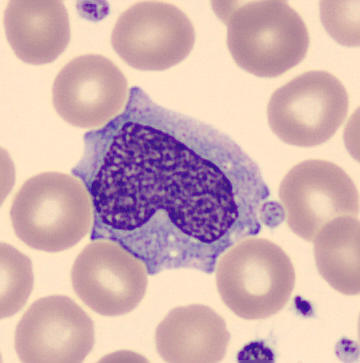 Monocyte. Acquisition: CellaVision DM96 digital cell image · peripheral blood smear.